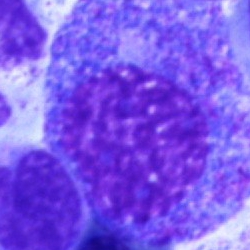 Morphology consistent with a progranulocyte.